Bone marrow smear · 40× objective, oil immersion
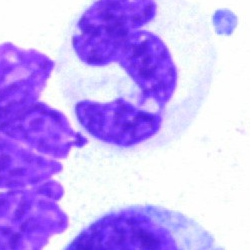Morphology → artefact.